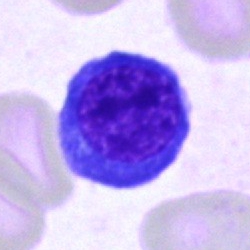
This is a nucleated red cell.